250 by 250 pixels; bone marrow smear; cell of interest centered in the field:
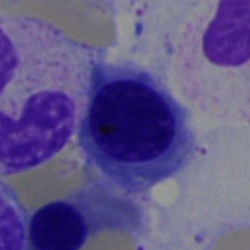 Showing a nucleated red blood cell.